250 by 250 pixels. Bone marrow aspirate smear: 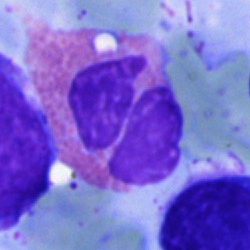 Showing an eosinophilic granulocyte.